Bone marrow aspirate smear; 250 by 250 pixels; 40× oil immersion:
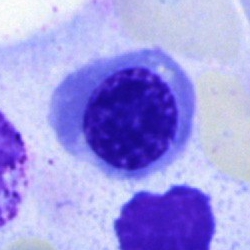

Showing a nucleated red cell.